Bone marrow aspirate smear
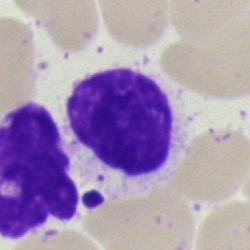 Impression — artefact.